MGG-stained · bone marrow aspirate smear: 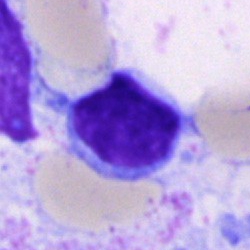

{"cell_type": "lymphocyte"}